Bone marrow smear
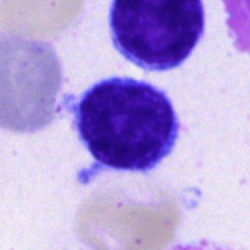 Morphological class: lymphocyte.